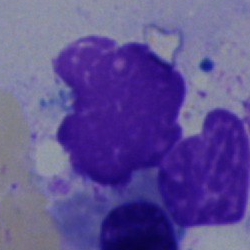 Q: What is shown here?
A: An artefact.